40× objective, oil immersion. Bone marrow smear. Pappenheim-stained:
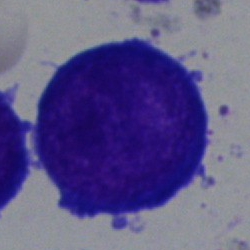Cell at the center identified as a pronormoblast.